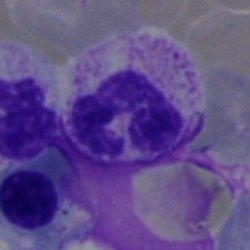
Morphological class — segmented neutrophil.